Bone marrow aspirate smear · 250×250 px: 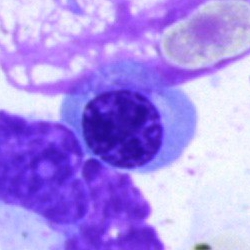 Morphological class — erythroblast.